Bone marrow aspirate smear; May-Grünwald-Giemsa stain.
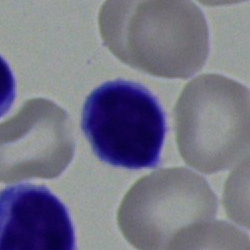

The classification is lymphocyte.